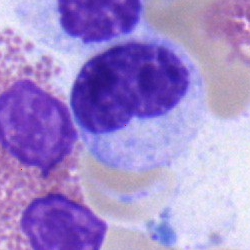 Specimen: bone marrow aspirate smear.
Cell: metamyelocyte.